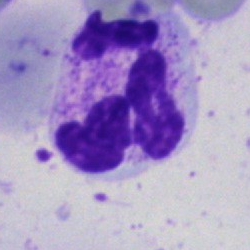

Morphological class — neutrophil (segmented).